Bone marrow aspirate smear. May-Grünwald-Giemsa/Pappenheim stain
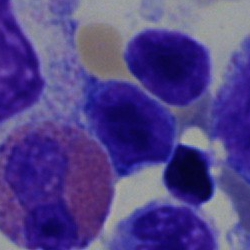

Showing an eosinophil.